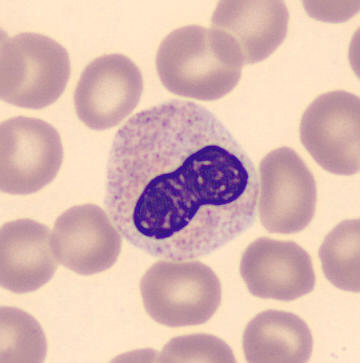 Cell at the center identified as a band neutrophil.

Preparation: Image size 360×363. Single-cell crop. Peripheral blood film.